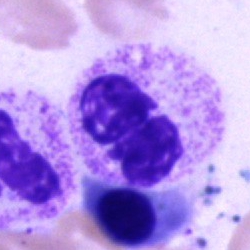
Bone marrow aspirate smear, cell at the center — neutrophil (segmented).